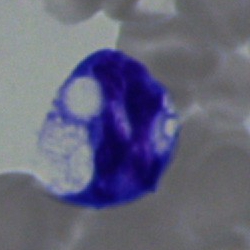
This is a blast.